Bone marrow aspirate smear — 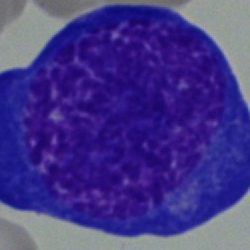

Q: Which cell type is shown here?
A: Pronormoblast.